Bone marrow smear: 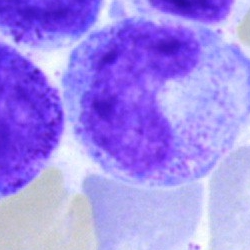 Q: Identify the cell.
A: This is a metamyelocyte.